Peripheral blood film:
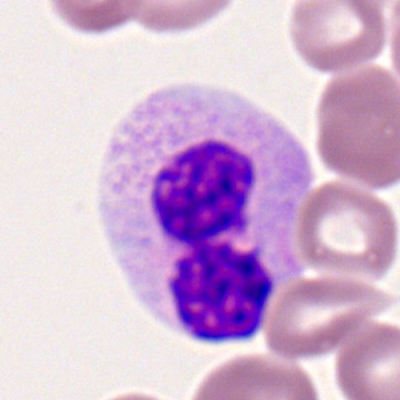The cell is neutrophil (segmented).